Peripheral blood smear · 100× oil immersion — 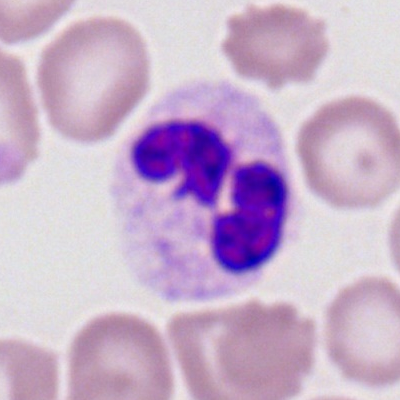

Q: Which cell type is shown here?
A: This is a segmented neutrophil.